Bone marrow aspirate smear: 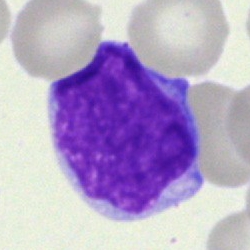 {"cell_type": "blast"}